May-Grünwald-Giemsa/Pappenheim stain · 250×250 px · bone marrow aspirate smear
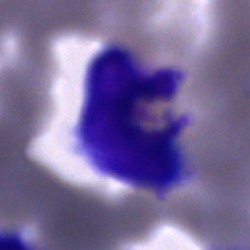 A blast cell.